Bone marrow aspirate smear.
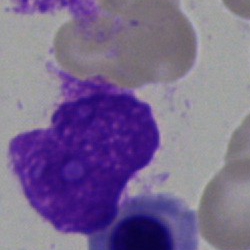

Q: What is shown here?
A: This is an artefact.